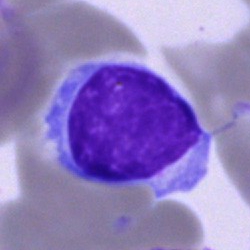 A lymphocyte.